Bone marrow aspirate smear
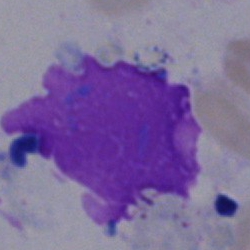Artefact.